CellaVision DM96 digital cell image · single-cell crop · peripheral blood smear: 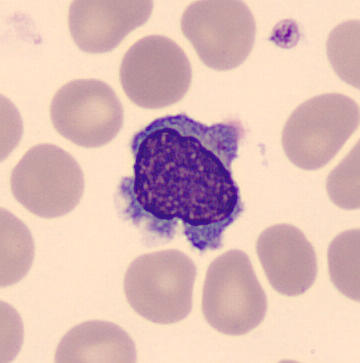 Morphological class = lymphocyte.